Bone marrow smear
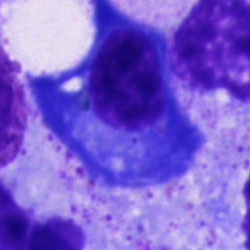Specimen: bone marrow aspirate smear.
Cell: plasma cell.